Bone marrow aspirate smear. Image size 250×250. May-Grünwald-Giemsa/Pappenheim stain:
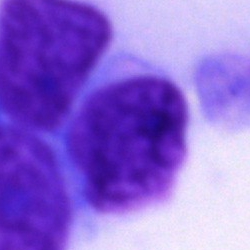This is an unidentifiable cell.